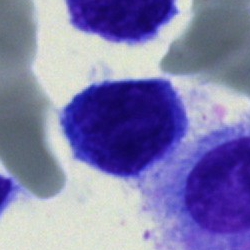Bone marrow aspirate smear, cell at the center — lymphocyte.